Bone marrow smear.
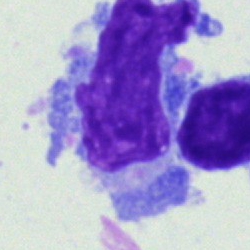

Impression — lymphocyte.